Bone marrow smear — 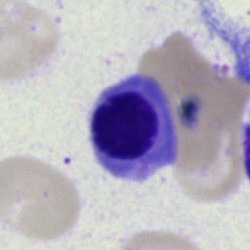

{"cell_type": "erythroblast"}